Bone marrow smear
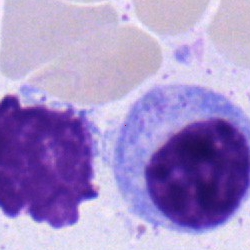

Myelocyte.